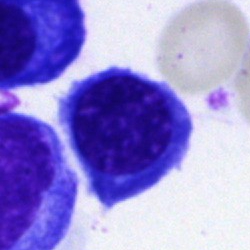Cell type — nucleated red blood cell.